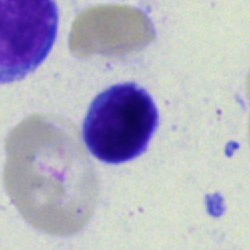 Cell: lymphocyte.